Bone marrow smear · MGG-stained:
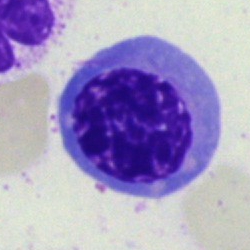 Cell — nucleated red cell.